Peripheral blood film: 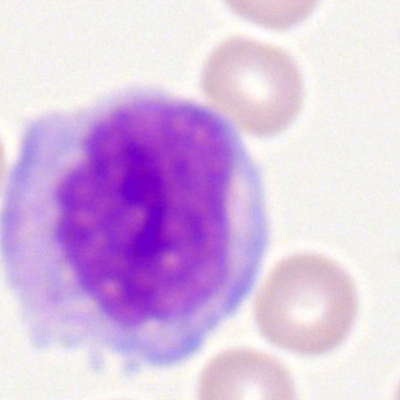 Specimen: peripheral blood film.
Cell: monocyte.